Bone marrow smear.
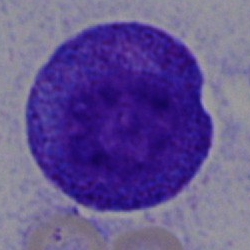 Cell at the center identified as a progranulocyte.